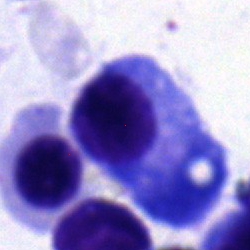

A plasma cell on a bone marrow smear.